Bone marrow smear. Cell of interest centered in the field. 250 by 250 pixels — 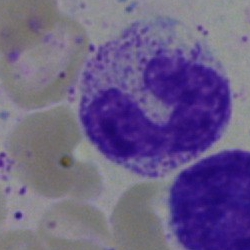

Showing a band-form neutrophil.